Bone marrow aspirate smear; single-cell crop.
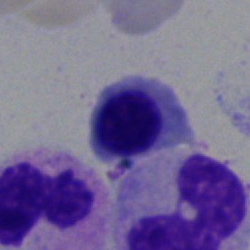 Showing a normoblast.